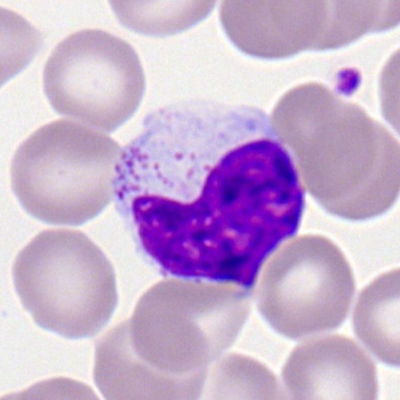{"cell_type": "typical lymphocyte", "lineage": "lymphoid"}